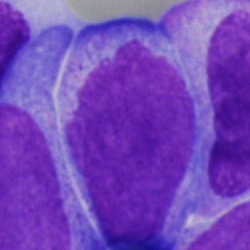
Specimen: bone marrow aspirate smear.
Cell: blast.